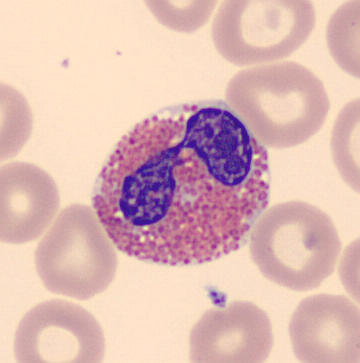 Morphology — eosinophil.